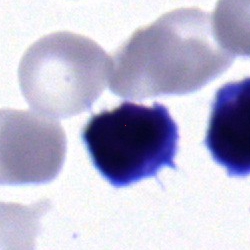
Specimen: bone marrow smear.
Cell type: lymphocyte.
Lineage: lymphoid.